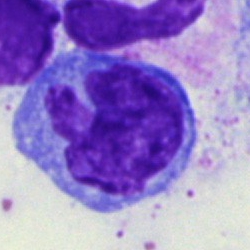Morphology → monocyte.